Bone marrow smear — 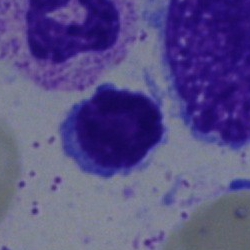 This is a lymphocyte.